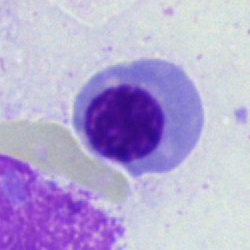 A nucleated red cell.